Bone marrow aspirate smear — 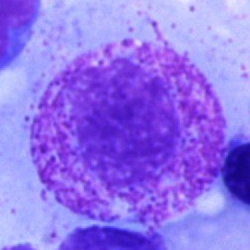
Morphology consistent with a myelocyte.